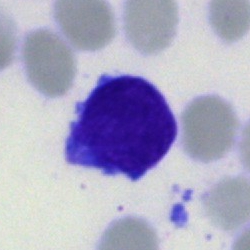

Showing a lymphocyte.